Bone marrow aspirate smear.
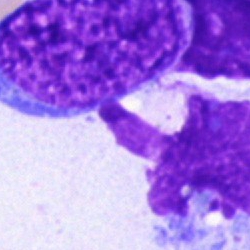Impression → artefact.